Bone marrow aspirate smear:
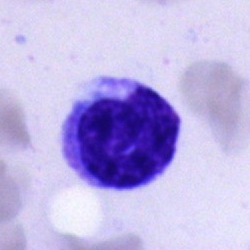 Specimen: bone marrow smear.
Cell type: monocyte.
Lineage: myeloid.